Bone marrow smear — 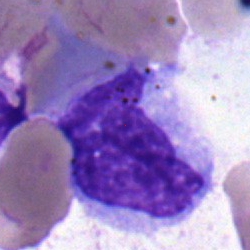

Cell — monocyte.